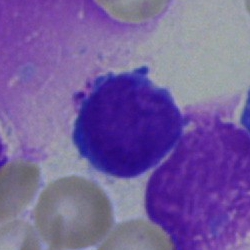

{"cell_type": "lymphocyte", "lineage": "lymphoid"}